Brightfield microscopy, 40× oil immersion · bone marrow smear · 250×250 — 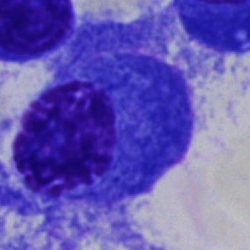

The cell type is plasmacyte.